Romanowsky-type stain; peripheral blood film; 100× oil immersion:
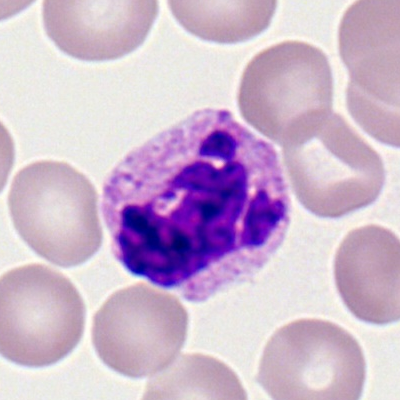The cell shown is a basophilic granulocyte.